Bone marrow aspirate smear: 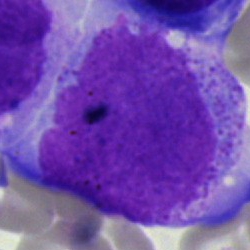
Blast.